Bone marrow smear — 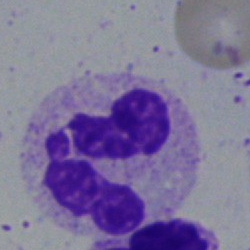Q: Identify the cell.
A: It is a neutrophil (segmented).